Bone marrow aspirate smear: 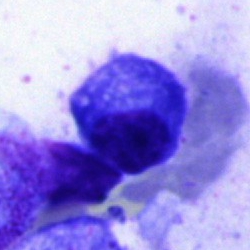
A plasmacyte.